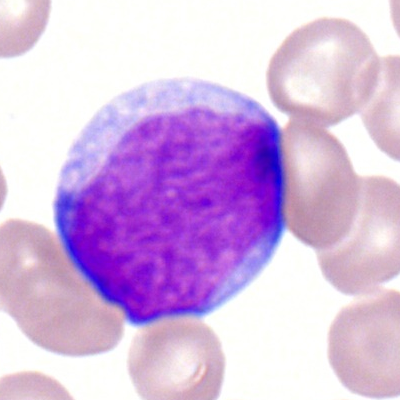

The classification is myeloid blast.